Field centered on one cell. 250 by 250 pixels. Bone marrow smear
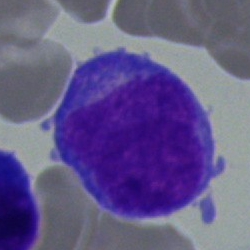

Morphology → blast cell.